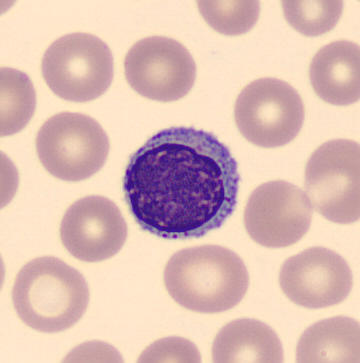

Showing a lymphocyte. Peripheral blood film; CellaVision DM96 digital cell image.